40× objective, oil immersion. MGG-stained. Bone marrow aspirate smear: 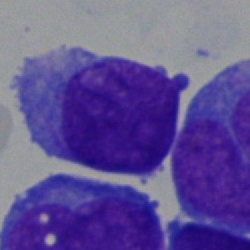

Cell type — blast.